Cell of interest centered in the field; peripheral blood smear — 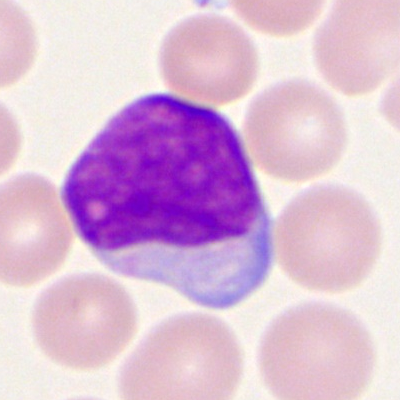

Morphological class = myeloblast.